Bone marrow aspirate smear · field centered on one cell — 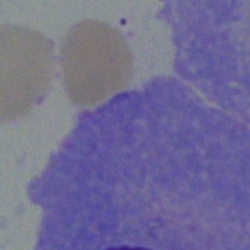 Morphology → plasmacyte.